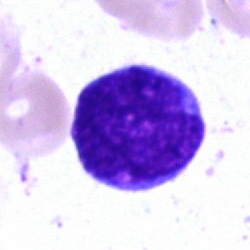

A blast.